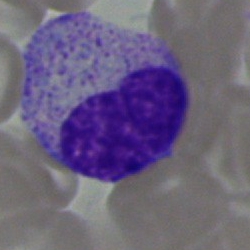Cell = metamyelocyte.